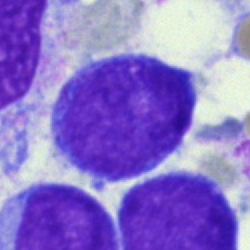Morphology → blast cell.